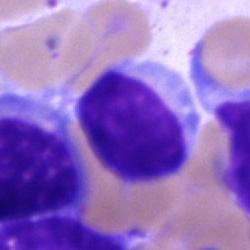

Specimen: bone marrow smear.
Morphological class: lymphocyte.
Lineage: lymphoid.